Cell of interest centered in the field · bone marrow smear
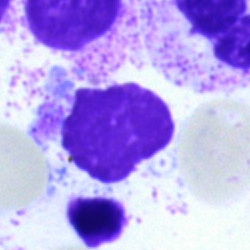Cell type — artifact.